Bone marrow aspirate smear · May-Grünwald-Giemsa stain · 250 by 250 pixels — 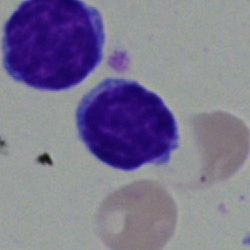

Morphology consistent with a lymphocyte.